Bone marrow aspirate smear · 40× oil immersion.
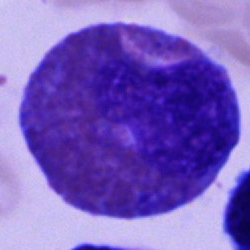 Q: Which cell type is shown here?
A: An eosinophil.